Brightfield, 40× oil-immersion objective. Bone marrow aspirate smear. Cell of interest centered in the field
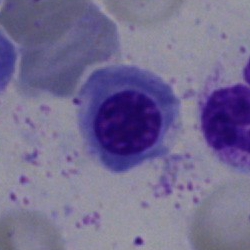

This is a normoblast.